Bone marrow smear · field centered on one cell · 250×250: 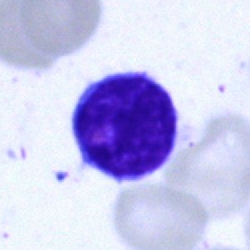

Cell = lymphocyte.